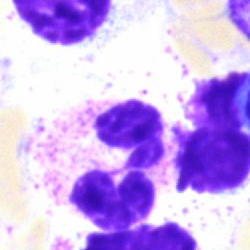A segmented neutrophil.